Bone marrow aspirate smear: 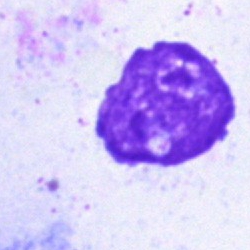 Morphological class — artefact.